Bone marrow smear.
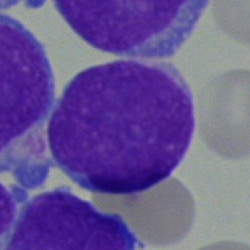
Morphology consistent with a blast cell.